Bone marrow smear · single-cell crop · brightfield, 40× oil-immersion objective:
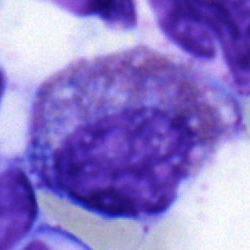 Specimen: bone marrow smear.
Cell type: eosinophilic granulocyte.
Lineage: myeloid.